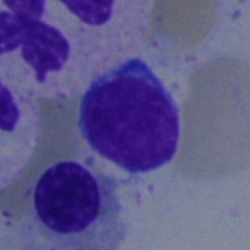
Cell = lymphocyte.